Peripheral blood smear.
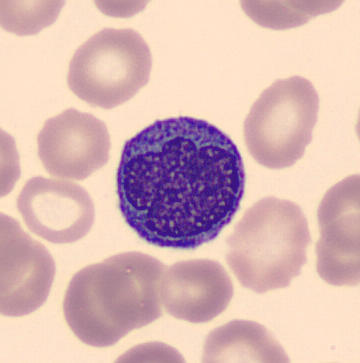
{"cell_type": "monocyte", "lineage": "myeloid"}